Bone marrow smear — 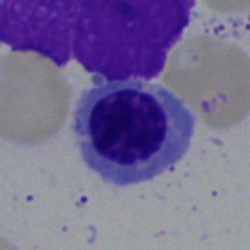

Cell: normoblast.